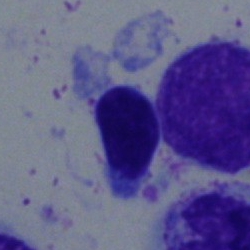 A lymphocyte on a bone marrow smear.